Bone marrow smear. Cell of interest centered in the field
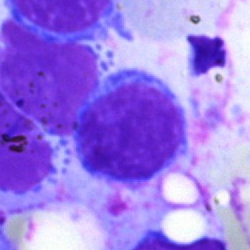 Q: Identify the cell.
A: A lymphocyte.